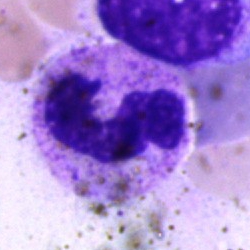 Q: What is shown here?
A: A band neutrophil.